Bone marrow aspirate smear; Pappenheim-stained:
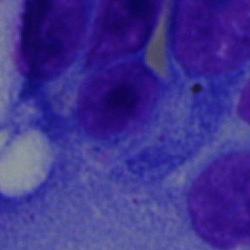
Q: What type of cell is this?
A: Plasmacyte.